Bone marrow smear. Single-cell crop.
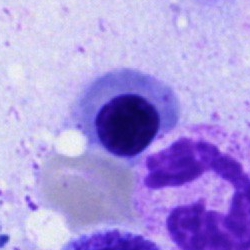

Morphology consistent with a nucleated red cell.